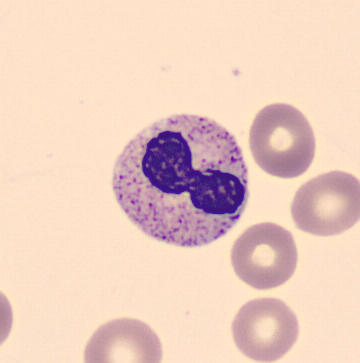Image: Peripheral blood smear.

Q: Which cell type is shown here?
A: It is a band-form neutrophil.